Romanowsky-stained · peripheral blood film
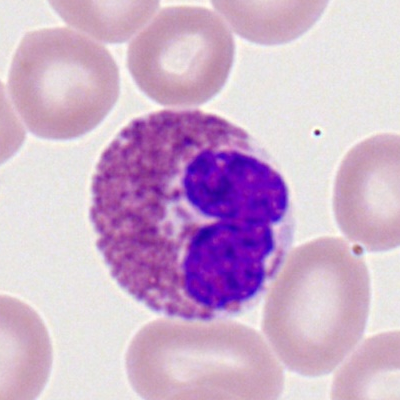Q: Identify the cell.
A: Eosinophilic granulocyte.